Single-cell crop. Bone marrow smear. 250×250: 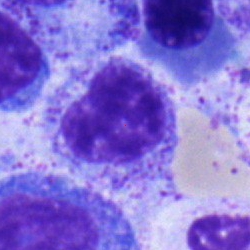Myelocyte.